May-Grünwald-Giemsa/Pappenheim stain; bone marrow aspirate smear.
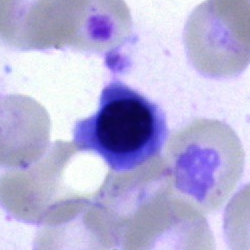 Morphological class = erythroblast.